Bone marrow smear. 40× oil immersion.
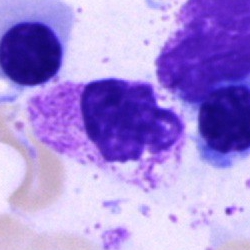Specimen: bone marrow smear.
Cell: neutrophil (segmented).
Lineage: myeloid.